Bone marrow aspirate smear
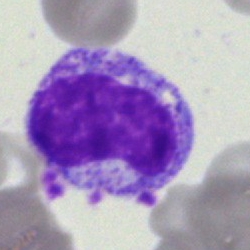

A metamyelocyte.